Image size 400×400; peripheral blood smear.
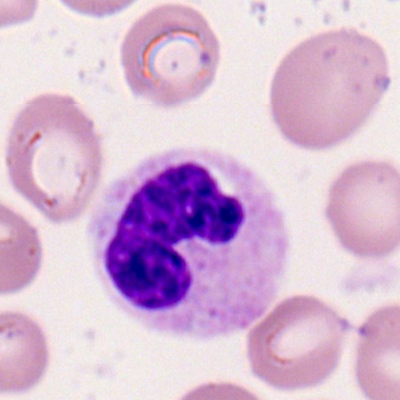 Neutrophil (segmented).